Bone marrow smear: 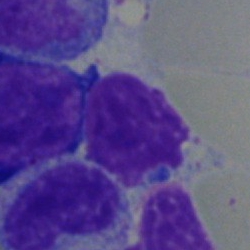Morphology consistent with a lymphocyte.